Pappenheim-stained; bone marrow smear; image size 250×250.
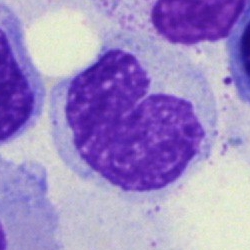
Q: What cell is this?
A: This is a monocyte.